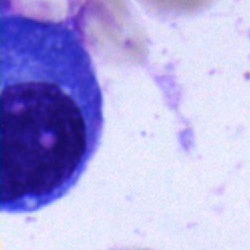 A plasma cell on a bone marrow smear.